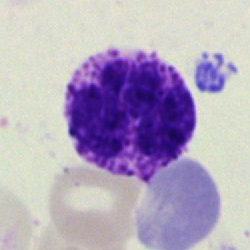
{"cell_type": "basophilic granulocyte"}